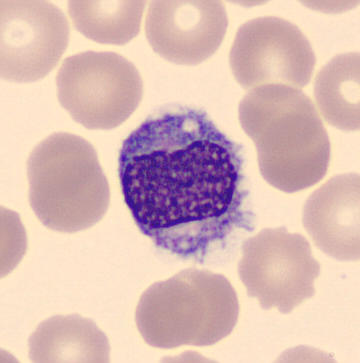Acquisition: Peripheral blood film.

Morphology consistent with a monocyte.